Bone marrow smear. May-Grünwald-Giemsa stain.
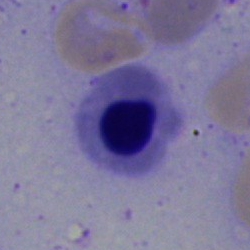Specimen: bone marrow smear.
Morphological class: nucleated red cell.